250×250; bone marrow aspirate smear; single-cell crop.
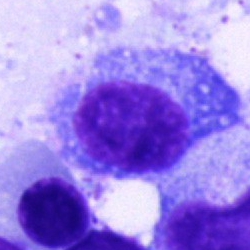 Specimen: bone marrow aspirate smear.
Morphological class: plasma cell.
Lineage: lymphoid.